Bone marrow smear.
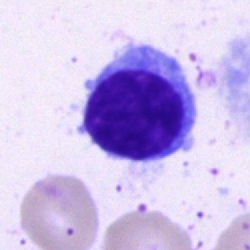
Morphological class — lymphocyte.